Bone marrow aspirate smear
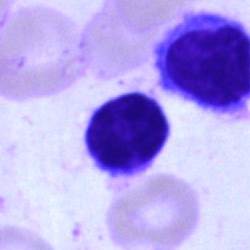 Morphology → lymphocyte.